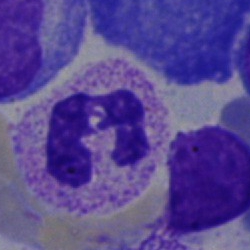

Showing a neutrophil (segmented).